Single-cell crop. Peripheral blood film: 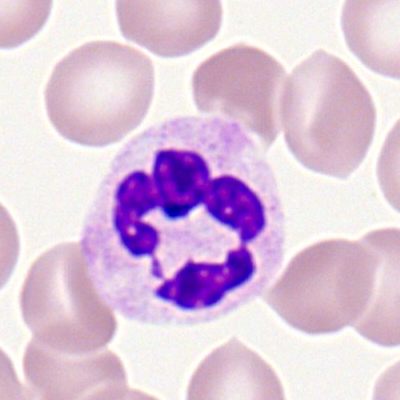
Morphological class — polymorphonuclear neutrophil.